Bone marrow smear
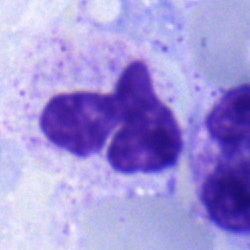

Classification: neutrophil (segmented).